Bone marrow aspirate smear
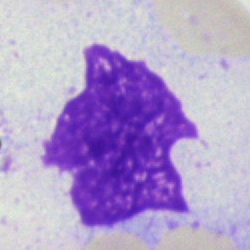

Cell at the center identified as an artefact.